Cropped around one cell. Pappenheim-stained. Bone marrow aspirate smear.
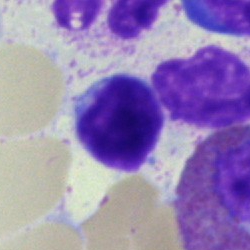

Morphology consistent with a lymphocyte.